Bone marrow aspirate smear · brightfield microscopy, 40× oil immersion.
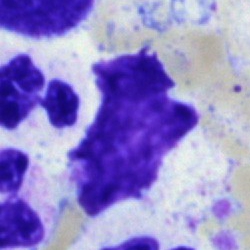 Morphology → artefact.